Bone marrow smear:
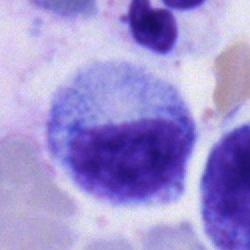{"cell_type": "myelocyte"}